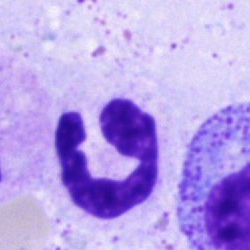 Segmented neutrophil.